Bone marrow smear. 250×250 — 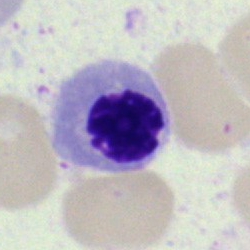
Erythroblast.